Bone marrow smear.
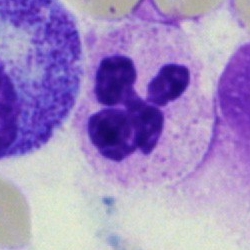
Classification — polymorphonuclear neutrophil.